Bone marrow smear — 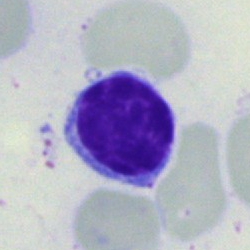
Morphological class — lymphocyte.